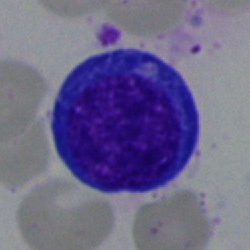
A normoblast.